Bone marrow aspirate smear — 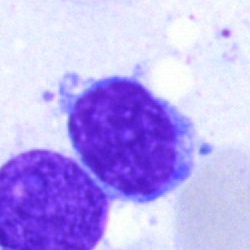
Showing an artifact.